Bone marrow smear:
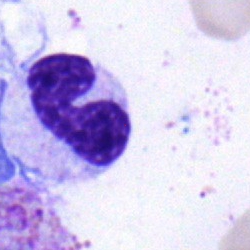
Impression → band neutrophil.